250×250 px. Bone marrow aspirate smear.
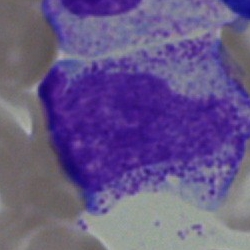
Q: What cell is this?
A: It is a myelocyte.